Romanowsky stain; peripheral blood film.
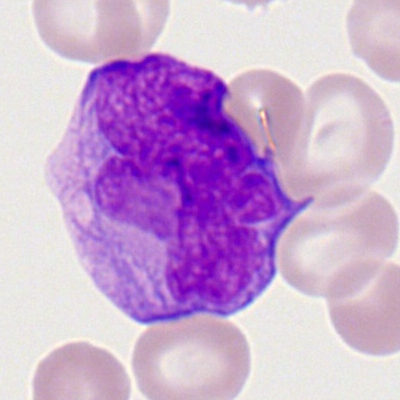 Morphological class = myeloid blast.